Field centered on one cell; peripheral blood film:
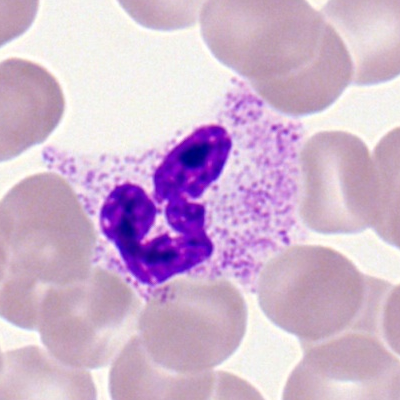
Specimen: peripheral blood film.
Cell: neutrophil (segmented).